May-Grünwald-Giemsa/Pappenheim stain · bone marrow smear: 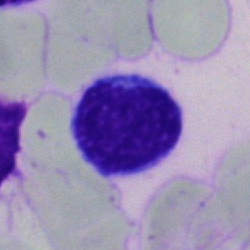

Cell at the center identified as a lymphocyte.